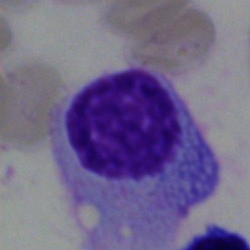 Specimen: bone marrow smear.
Cell type: plasmacyte.